Bone marrow aspirate smear; Pappenheim-stained:
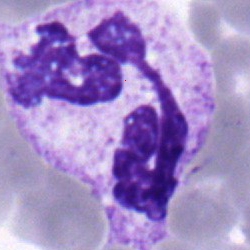
Specimen: bone marrow aspirate smear.
Cell: polymorphonuclear neutrophil.
Lineage: myeloid.